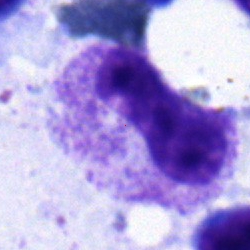Q: Which cell type is shown here?
A: It is a polymorphonuclear neutrophil.